Bone marrow aspirate smear; brightfield, 40× oil-immersion objective: 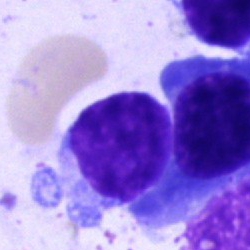
Specimen: bone marrow aspirate smear.
Cell type: lymphocyte.